Bone marrow aspirate smear: 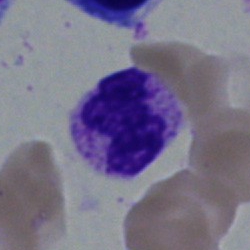
Cell = segmented neutrophil.